250×250; bone marrow smear:
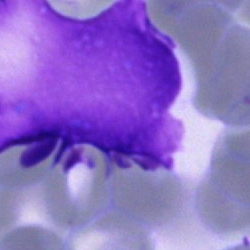 Cell at the center identified as an artefact.